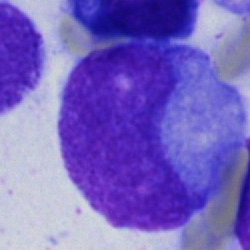
{"cell_type": "promyelocyte", "lineage": "myeloid"}